Pappenheim-stained; bone marrow smear; image size 250×250
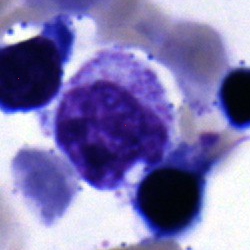 {"cell_type": "myelocyte", "lineage": "myeloid"}